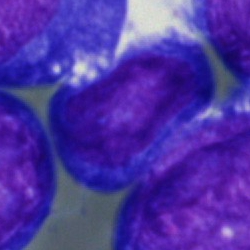

Proerythroblast.